Bone marrow aspirate smear · 250×250:
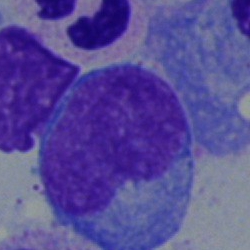 Blast cell.